Bone marrow smear. Pappenheim-stained. 250 by 250 pixels
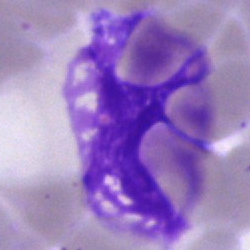
{"cell_type": "artifact"}